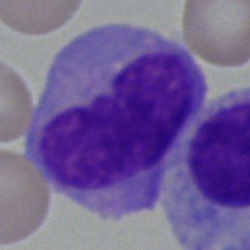Morphology — monocyte.